Field centered on one cell · bone marrow aspirate smear:
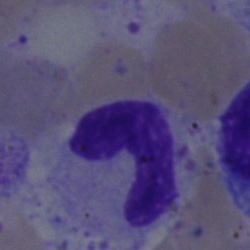This is a band-form neutrophil.